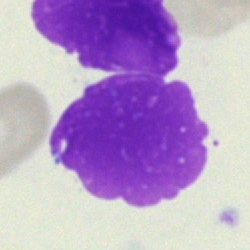 Bone marrow smear showing an artefact.